Bone marrow smear
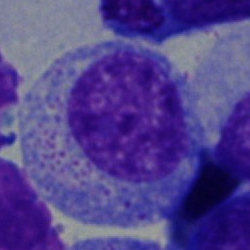Morphology consistent with a myelocyte.